Cropped around one cell · bone marrow aspirate smear — 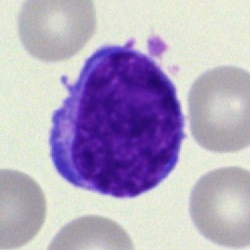{"cell_type": "blast"}